Bone marrow aspirate smear.
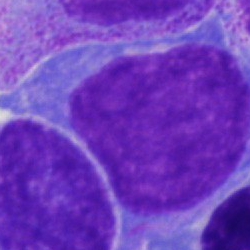 The classification is blast cell.